Peripheral blood smear. 400 by 400 pixels.
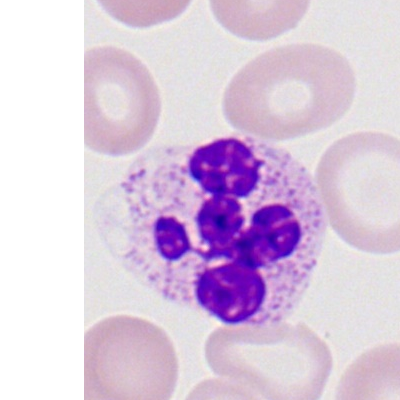 Morphology → neutrophil (segmented).